Cell of interest centered in the field. M8 digital microscope (Precipoint), 100× oil immersion. Peripheral blood film.
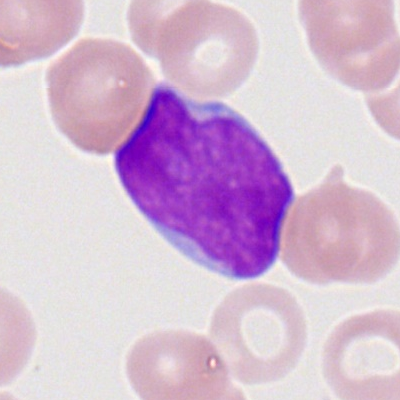
Q: What type of cell is this?
A: A myeloid blast.